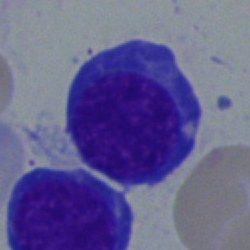Specimen: bone marrow smear.
Classification: normoblast.
Lineage: erythroid.